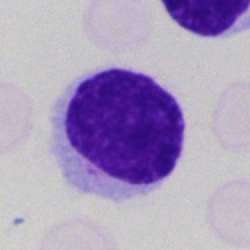

A lymphocyte on a bone marrow smear.